Bone marrow smear — 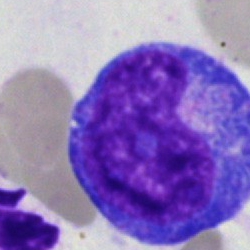Q: What is shown here?
A: Monocyte.